40× oil immersion. Cropped around one cell. Bone marrow smear.
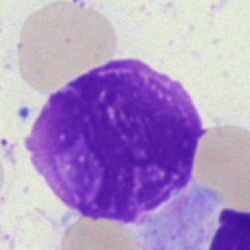
Specimen: bone marrow aspirate smear.
Classification: artefact.